Bone marrow smear. May-Grünwald-Giemsa/Pappenheim stain
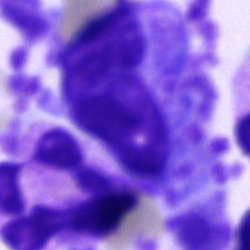An artifact.